Image size 250×250. Field centered on one cell. Bone marrow aspirate smear:
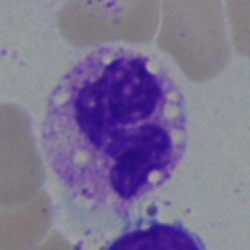

Specimen: bone marrow smear.
Cell type: band-form neutrophil.